Bone marrow smear — 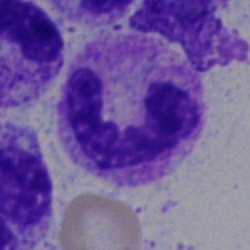 Morphology consistent with a neutrophil (segmented).